Brightfield, 40× oil-immersion objective; bone marrow smear — 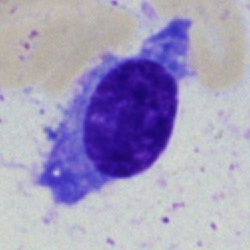

Q: What is the morphological classification of this cell?
A: It is a plasma cell.